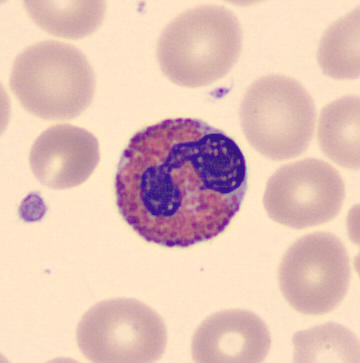 Morphology → eosinophilic granulocyte. Peripheral blood smear; MGG-stained; imaged on a CellaVision DM96 analyser.